Peripheral blood smear:
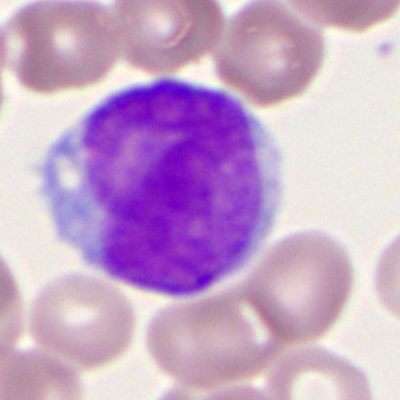 Morphology consistent with a monocyte.